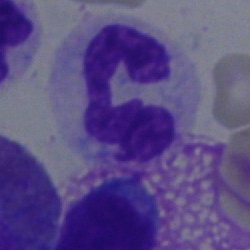Morphology consistent with a segmented neutrophil.